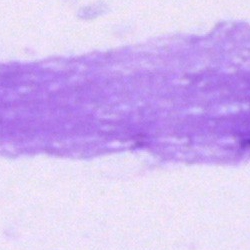 Morphology → artifact.